Bone marrow aspirate smear — 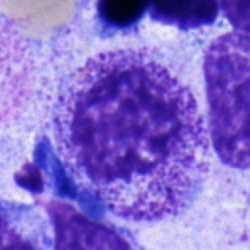 Morphology — myelocyte.